40× objective, oil immersion · single-cell crop · bone marrow smear — 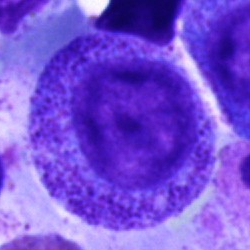
Q: What cell is this?
A: A promyelocyte.